Pappenheim-stained; bone marrow aspirate smear — 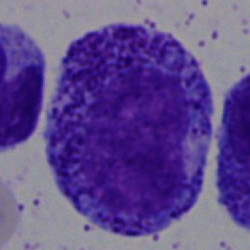Specimen: bone marrow smear.
Cell: promyelocyte.